May-Grünwald-Giemsa stain; bone marrow aspirate smear.
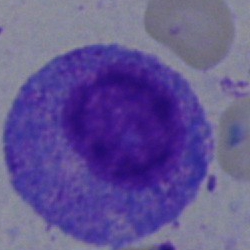

Specimen: bone marrow aspirate smear.
Cell: promyelocyte.